MGG-stained · brightfield microscopy, 40× oil immersion · bone marrow aspirate smear: 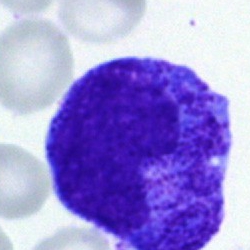

Morphological class: metamyelocyte.